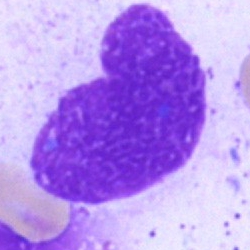 The cell type is artifact.